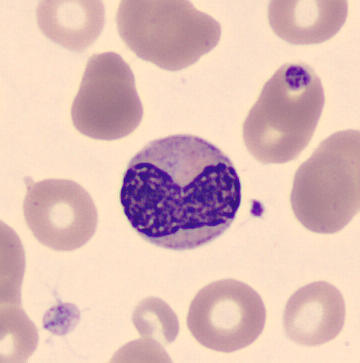
This is a metamyelocyte. Image: Peripheral blood film · CellaVision DM96 digital cell image.